40× objective, oil immersion · 250 by 250 pixels · bone marrow aspirate smear — 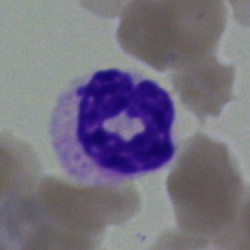

The cell is segmented neutrophil.